Brightfield, 40× oil-immersion objective. Bone marrow aspirate smear. Cell of interest centered in the field:
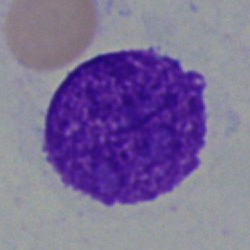

Morphology — artifact.